Cropped around one cell; bone marrow smear: 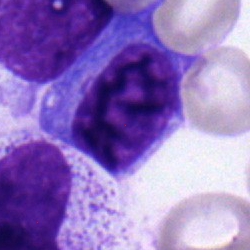
This is a plasma cell.